Cropped around one cell · bone marrow smear.
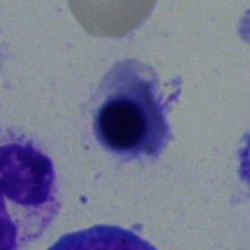 Q: What cell is this?
A: It is a nucleated red cell.